40× oil immersion · bone marrow aspirate smear.
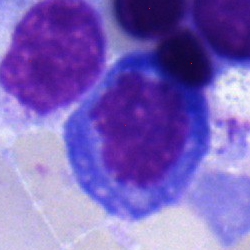 The cell shown is a plasmacyte.